Bone marrow aspirate smear
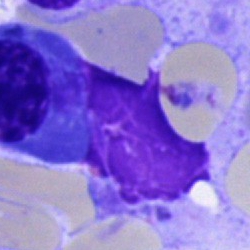
This is an artefact.